Bone marrow smear: 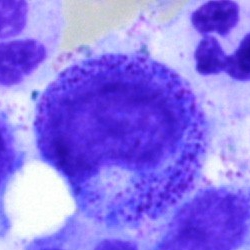

Morphological class — progranulocyte.